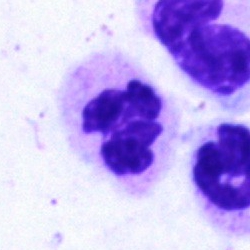

{"cell_type": "segmented neutrophil"}